Brightfield, 40× oil-immersion objective; cropped around one cell; bone marrow aspirate smear:
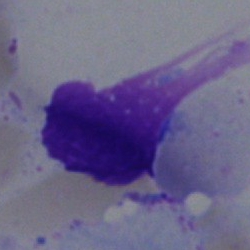 Cell = artifact.